Cell of interest centered in the field · 250×250 px · bone marrow smear.
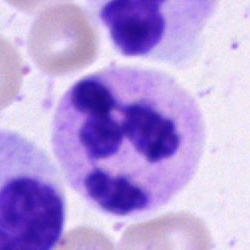Q: Which cell type is shown here?
A: This is a segmented neutrophil.